Bone marrow aspirate smear — 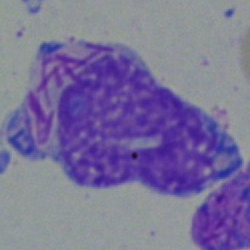Cell: faggot cell.